Brightfield, 40× oil-immersion objective; May-Grünwald-Giemsa/Pappenheim stain; bone marrow smear:
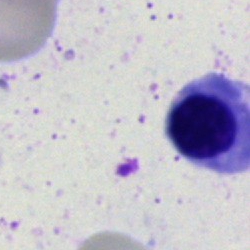
Specimen: bone marrow aspirate smear.
Cell type: nucleated red blood cell.